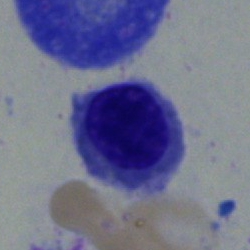

The classification is erythroblast.